100× objective, oil immersion; peripheral blood smear: 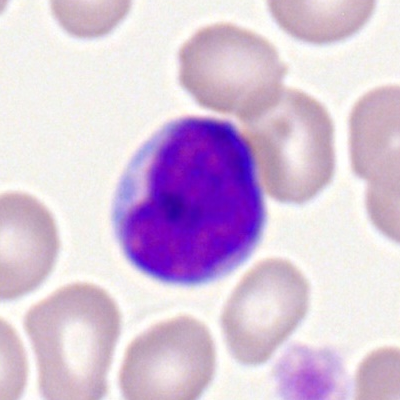
The cell shown is a myeloid blast.